Bone marrow aspirate smear: 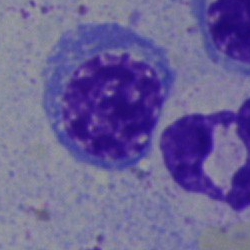 Specimen: bone marrow smear.
Classification: nucleated red cell.